Bone marrow aspirate smear. Image size 250×250. May-Grünwald-Giemsa/Pappenheim stain:
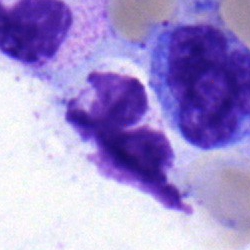
Morphology consistent with a segmented neutrophil.